250 by 250 pixels. 40× objective, oil immersion. Bone marrow aspirate smear
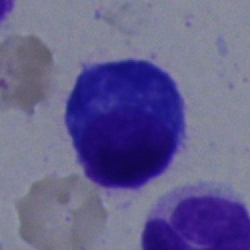This is a plasma cell.